Bone marrow smear. 250×250 px: 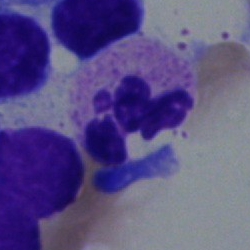

Specimen: bone marrow aspirate smear.
Cell: segmented neutrophil.